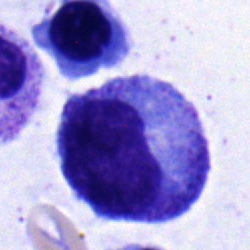Metamyelocyte.